Bone marrow aspirate smear
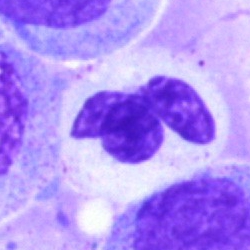
Classification — segmented neutrophil.